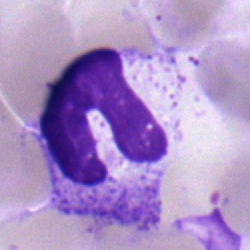 Specimen: bone marrow smear.
Cell: band-form neutrophil.
Lineage: myeloid.